Bone marrow smear · Pappenheim-stained: 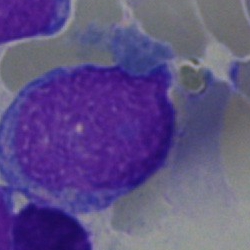
{"cell_type": "blast"}